Bone marrow smear
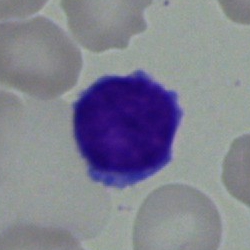Q: What cell is this?
A: A lymphocyte.